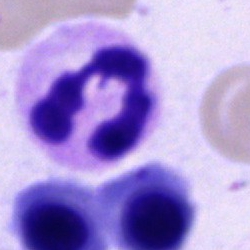 {"cell_type": "segmented neutrophil", "lineage": "myeloid"}